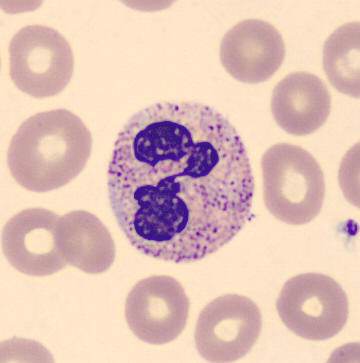

Specimen: peripheral blood film.
Cell: neutrophil (segmented).